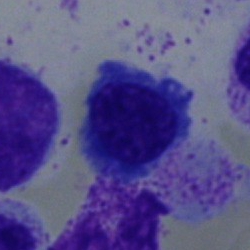

Q: What is the morphological classification of this cell?
A: It is a normoblast.